40× oil immersion · bone marrow aspirate smear · 250 by 250 pixels
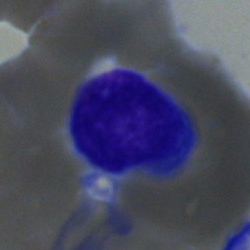

Cell: lymphocyte.